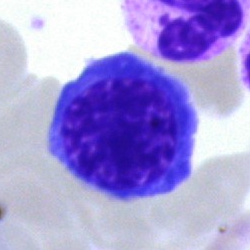Classification — normoblast.